Field centered on one cell. Bone marrow smear
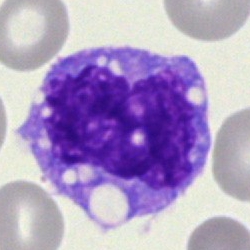
Morphology consistent with a monocyte.